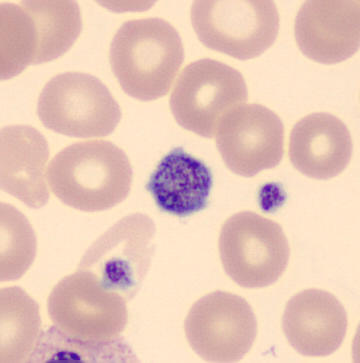 Acquisition: 360×363; peripheral blood film.
Q: What is this?
A: This is a platelet.